Bone marrow smear — 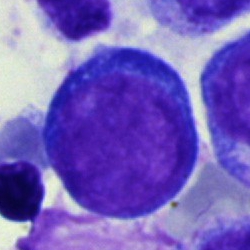
{"cell_type": "proerythroblast"}